Bone marrow smear
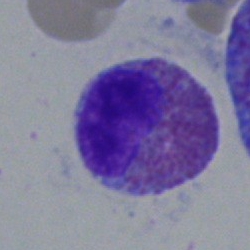 Morphology → eosinophilic granulocyte.